Single-cell crop · bone marrow smear · 250 by 250 pixels:
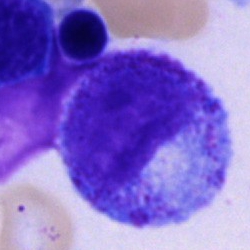

Showing a promyelocyte.